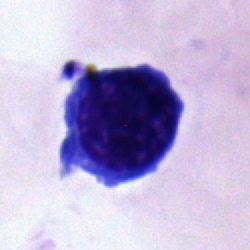

{"cell_type": "nucleated red blood cell", "lineage": "erythroid"}